Bone marrow aspirate smear
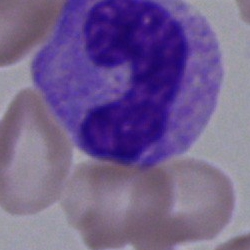 Morphology → stab cell.